Bone marrow aspirate smear. May-Grünwald-Giemsa/Pappenheim stain. 40× oil immersion — 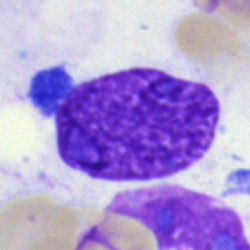The cell shown is an artifact.